Peripheral blood film: 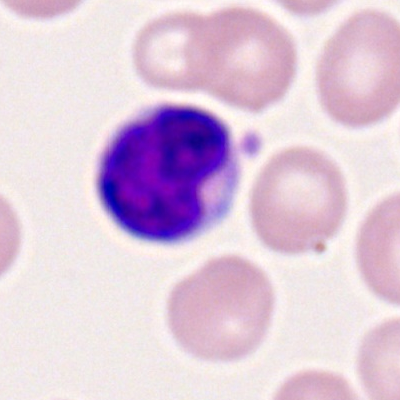

Morphological class = typical lymphocyte.